250 by 250 pixels. Bone marrow smear — 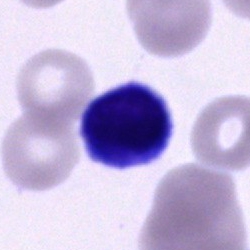

Lymphocyte.